May-Grünwald-Giemsa stain · bone marrow smear
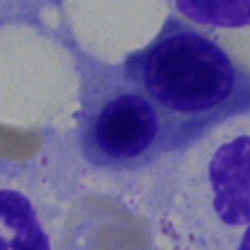Q: Identify the cell.
A: This is a nucleated red blood cell.